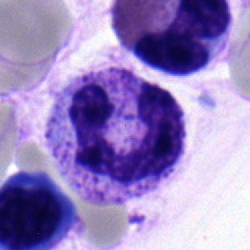Q: Identify the cell.
A: This is a segmented neutrophil.